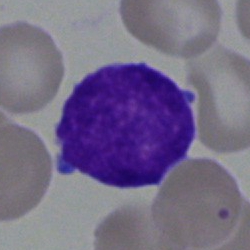

A blast on a bone marrow smear.